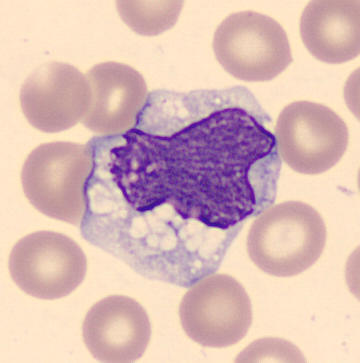

Impression → monocyte.
Image: Peripheral blood smear. Single-cell crop.